Cropped around one cell; bone marrow smear: 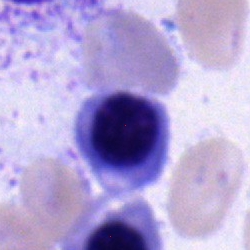
Q: What cell is this?
A: A nucleated red cell.